Peripheral blood film; 400×400 px; 100× oil immersion, 14.14 px/µm:
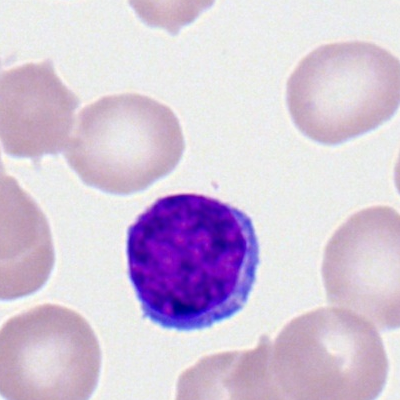
Specimen: peripheral blood smear.
Classification: typical lymphocyte.
Lineage: lymphoid.